Cell of interest centered in the field. Bone marrow aspirate smear: 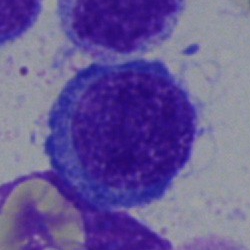
Morphology → nucleated red blood cell.